Field centered on one cell. Bone marrow aspirate smear
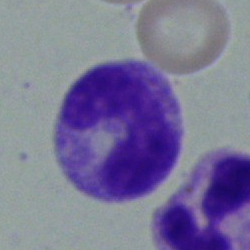 Specimen: bone marrow aspirate smear.
Cell type: band neutrophil.
Lineage: myeloid.